Bone marrow smear. May-Grünwald-Giemsa/Pappenheim stain. 250×250 px
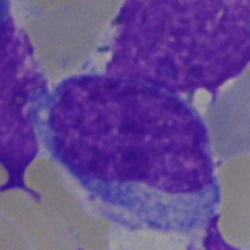
Q: Which cell type is shown here?
A: A blast.